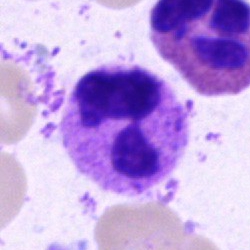
Cell type — neutrophil (segmented).